Cell of interest centered in the field; bone marrow smear.
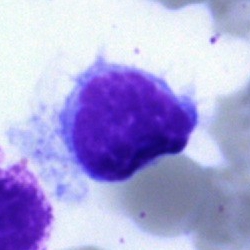

Specimen: bone marrow aspirate smear.
Morphological class: hairy cell.
Lineage: lymphoid.